Bone marrow aspirate smear · MGG-stained · image size 250×250.
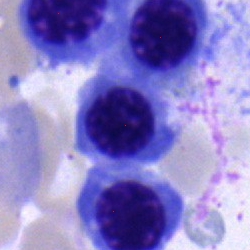

Q: Identify the cell.
A: This is an erythroblast.